MGG-stained · 250×250 px · bone marrow smear:
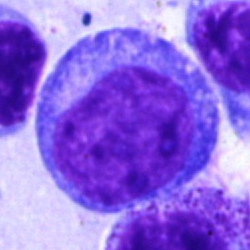
Q: What cell is this?
A: This is a progranulocyte.